Bone marrow smear.
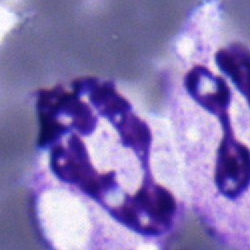

The cell shown is a segmented neutrophil.